Bone marrow smear
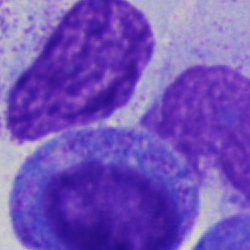

A progranulocyte.